Single-cell crop · bone marrow smear · brightfield microscopy, 40× oil immersion: 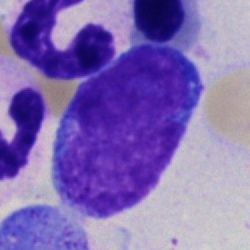 Blast.